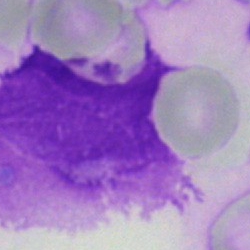Morphology consistent with an artefact.